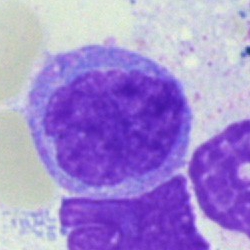Specimen: bone marrow aspirate smear.
Cell type: monocyte.